Bone marrow smear
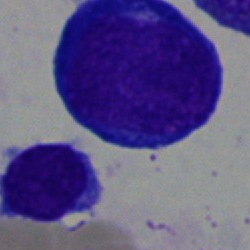

Q: Identify the cell.
A: This is a proerythroblast.